Bone marrow smear — 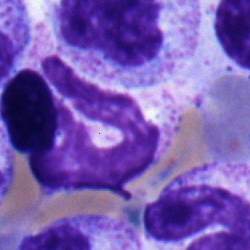
Showing a myelocyte.